Bone marrow aspirate smear: 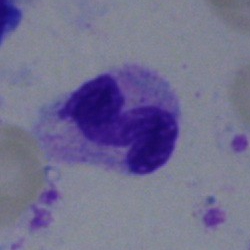
Morphology consistent with a segmented neutrophil.